Bone marrow aspirate smear
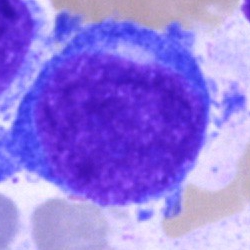
Morphology → pronormoblast.